Bone marrow aspirate smear: 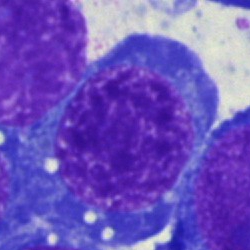Nucleated red blood cell.